Bone marrow aspirate smear. 40× oil immersion. MGG-stained
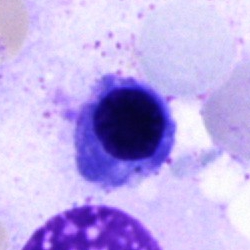
{"cell_type": "erythroblast", "lineage": "erythroid"}